Bone marrow smear. 250×250:
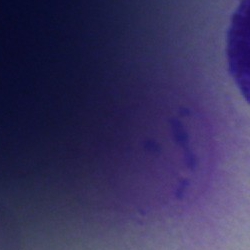Cell type: artefact.